Bone marrow aspirate smear
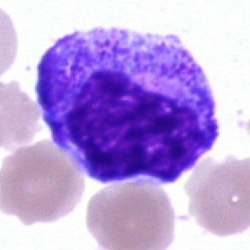 Showing a promyelocyte.